Bone marrow smear: 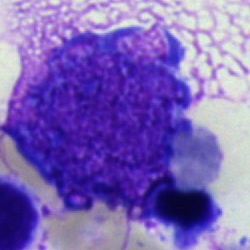 Cell type: artefact.